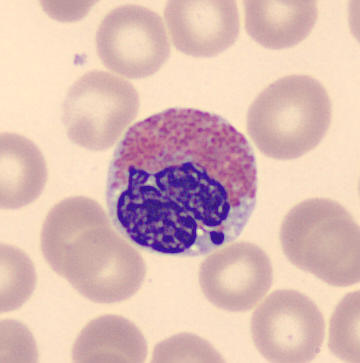
Q: What type of cell is this?
A: It is an eosinophil. May-Grünwald-Giemsa-stained; cropped around one cell; peripheral blood smear.